250×250; May-Grünwald-Giemsa/Pappenheim stain; bone marrow aspirate smear: 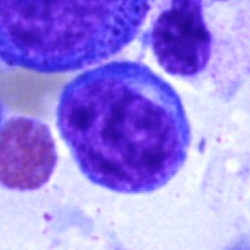 The cell shown is a lymphocyte.